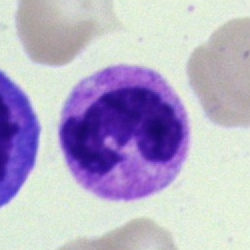
Q: What cell is this?
A: Neutrophil (segmented).